40× objective, oil immersion · bone marrow aspirate smear.
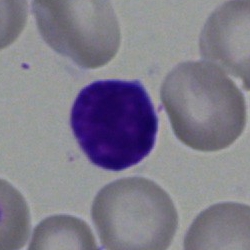

Showing a lymphocyte.